Peripheral blood film: 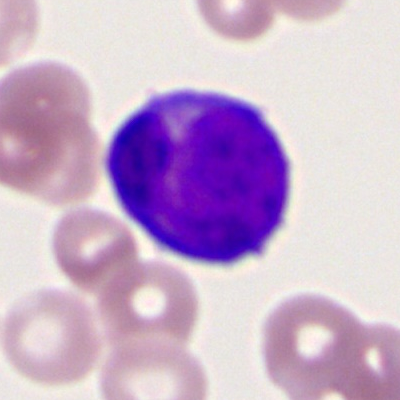

{"cell_type": "myeloid blast", "lineage": "myeloid"}